Bone marrow aspirate smear
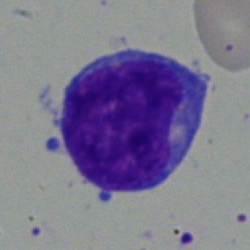

Cell: blast.